Bone marrow smear
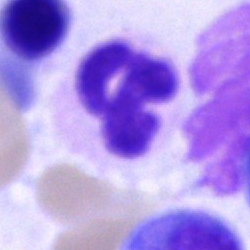Showing a neutrophil (segmented).